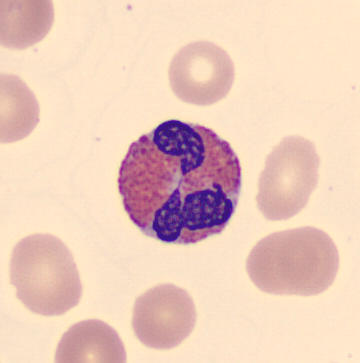

Preparation: Peripheral blood smear. Classification — eosinophilic granulocyte.